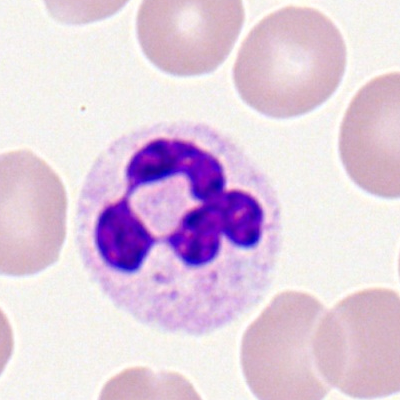
Cell: segmented neutrophil.